Bone marrow aspirate smear:
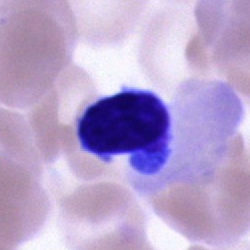

Specimen: bone marrow smear.
Classification: lymphocyte.
Lineage: lymphoid.